Bone marrow smear
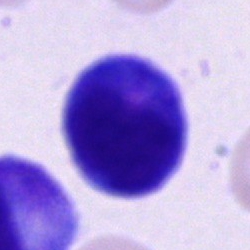
This is an unidentifiable cell.